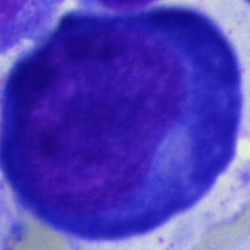

Morphological class = proerythroblast.